Peripheral blood smear; single-cell crop: 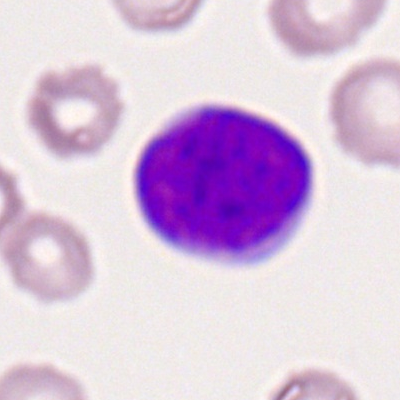
Morphology — myeloid blast.